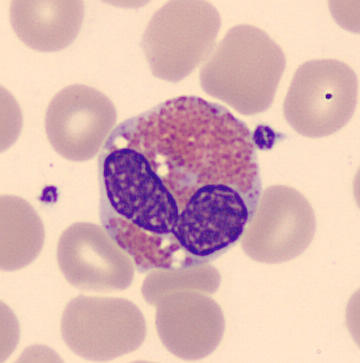

Image size 360×363; peripheral blood film; May Grünwald-Giemsa stain.
Cell: eosinophil.